Bone marrow aspirate smear
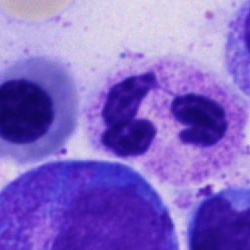 A polymorphonuclear neutrophil.